Pappenheim-stained · bone marrow smear.
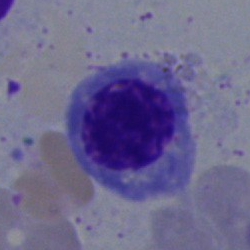

Showing a nucleated red cell.